Bone marrow aspirate smear — 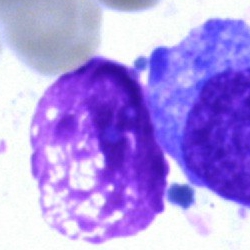

Q: What is shown here?
A: Artifact.